Bone marrow smear. MGG-stained:
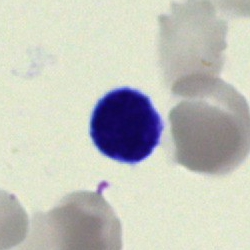
Morphology — lymphocyte.